250×250 · bone marrow aspirate smear:
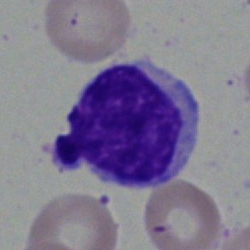Impression — lymphocyte.